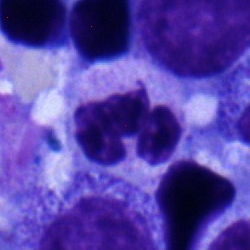This is a neutrophil (segmented).